Bone marrow aspirate smear:
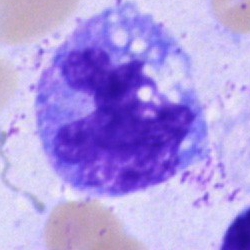
Impression — monocyte.